250×250; bone marrow smear: 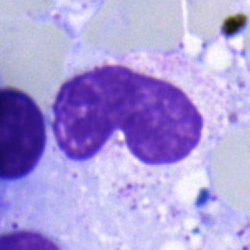 The cell shown is a band-form neutrophil.